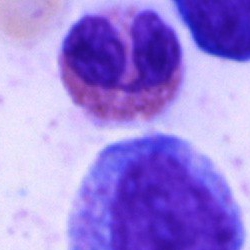
{"cell_type": "eosinophilic granulocyte"}